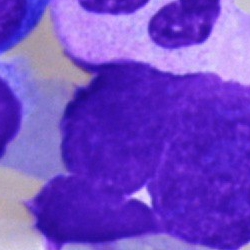
Morphology consistent with an artifact.